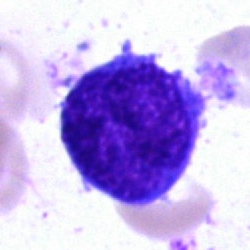 The classification is blast cell.